Peripheral blood smear; single-cell crop
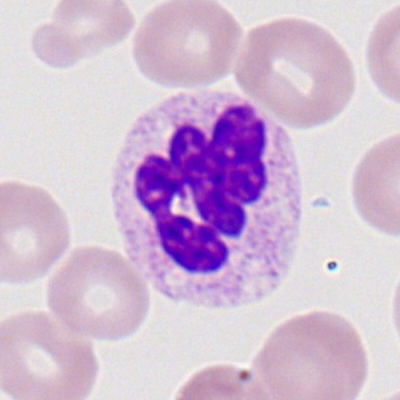Impression → segmented neutrophil.